Bone marrow smear.
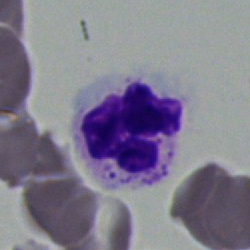

The cell is polymorphonuclear neutrophil.